250×250 · bone marrow smear.
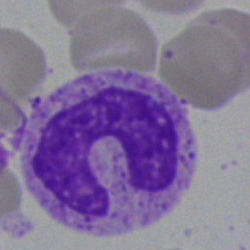Morphological class: band-form neutrophil.